Bone marrow aspirate smear:
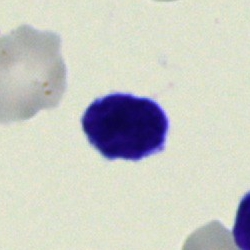
The classification is lymphocyte.